Bone marrow smear.
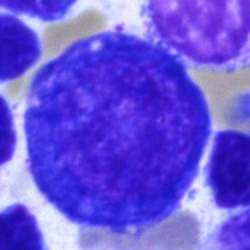Q: What cell is this?
A: A pronormoblast.